Bone marrow aspirate smear. Cell of interest centered in the field.
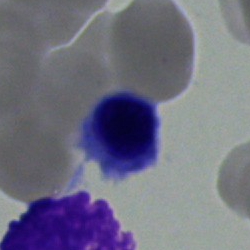

Cell at the center identified as a lymphocyte.